Field centered on one cell. Image size 250×250. Bone marrow aspirate smear: 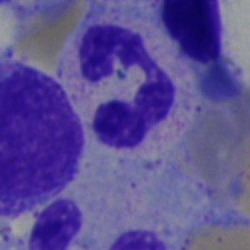 Cell type — segmented neutrophil.